Bone marrow smear: 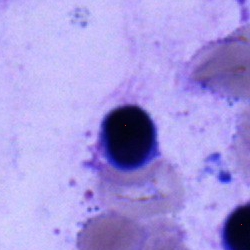
Specimen: bone marrow aspirate smear.
Morphological class: lymphocyte.